250×250; bone marrow aspirate smear: 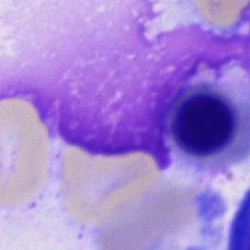
Cell type = artefact.